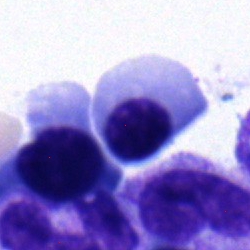
{"cell_type": "nucleated red cell", "lineage": "erythroid"}